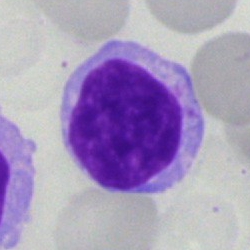A lymphocyte.